250×250 · bone marrow smear.
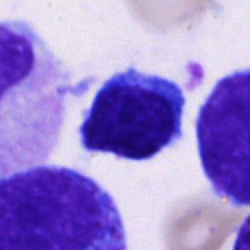

Specimen: bone marrow smear.
Cell type: lymphocyte.
Lineage: lymphoid.